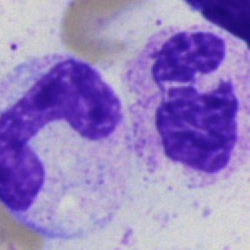Q: What is shown here?
A: This is a segmented neutrophil.